M8 digital microscope (Precipoint), 100× oil immersion; peripheral blood smear; Romanowsky stain:
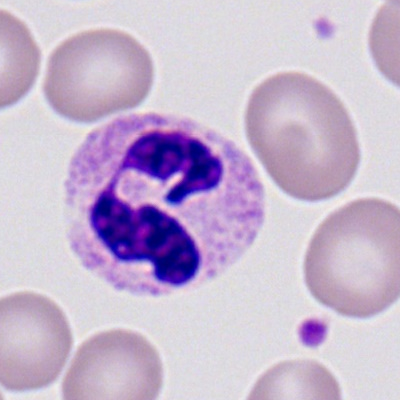 Cell: segmented neutrophil.